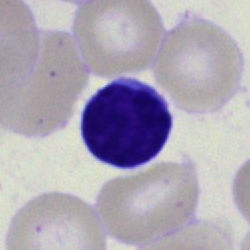Bone marrow aspirate smear, cell at the center — lymphocyte.